250×250; bone marrow smear; cropped around one cell:
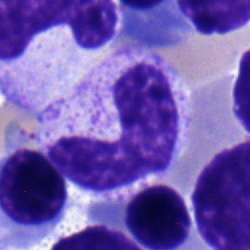 Stab cell.